MGG-stained · bone marrow smear · brightfield microscopy, 40× oil immersion
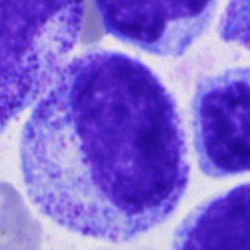Q: Identify the cell.
A: A promyelocyte.